Bone marrow smear
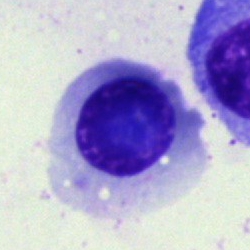

Cell type: normoblast.